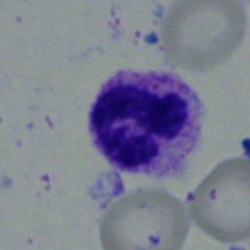

Impression — segmented neutrophil.